Bone marrow smear
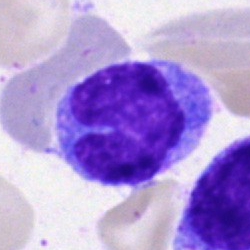 The classification is monocyte.